Bone marrow smear.
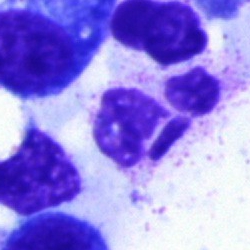{"cell_type": "artefact"}